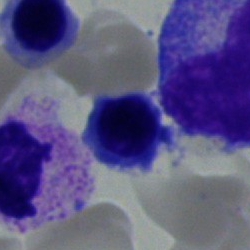

Impression — erythroblast.